40× oil immersion. Bone marrow aspirate smear:
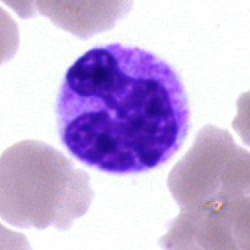

Morphology consistent with a neutrophil (segmented).